40× objective, oil immersion · bone marrow smear · cropped around one cell — 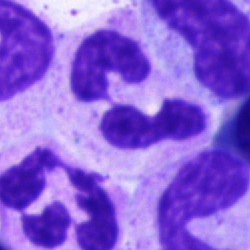 Q: What cell is this?
A: Segmented neutrophil.